Bone marrow smear: 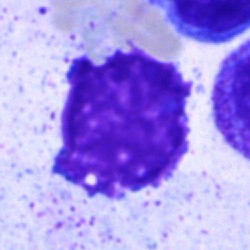 Cell: artefact.